Bone marrow aspirate smear: 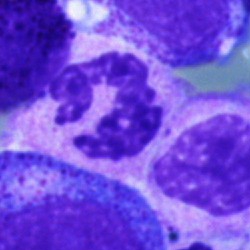

Q: Identify the cell.
A: A segmented neutrophil.